Bone marrow aspirate smear
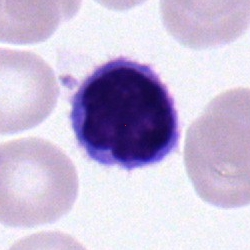 Cell type: lymphocyte.